Cropped around one cell. Bone marrow aspirate smear:
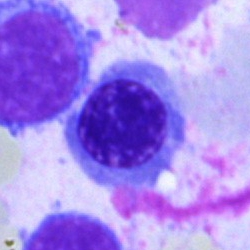 The cell type is nucleated red blood cell.